Pappenheim-stained. Bone marrow aspirate smear. Cropped around one cell:
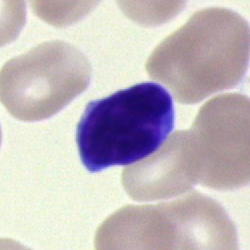

A lymphocyte.